Bone marrow smear.
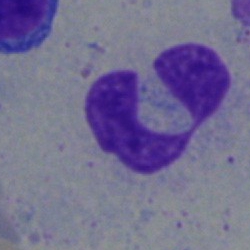 The cell shown is a polymorphonuclear neutrophil.